Bone marrow aspirate smear; 250×250 px.
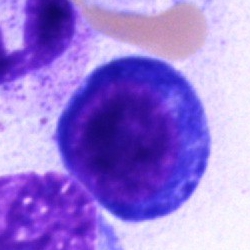
Cell = proerythroblast.